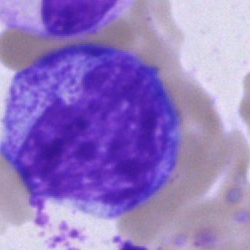Cell — promyelocyte.